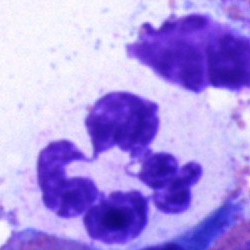 Morphological class — polymorphonuclear neutrophil.